Peripheral blood smear
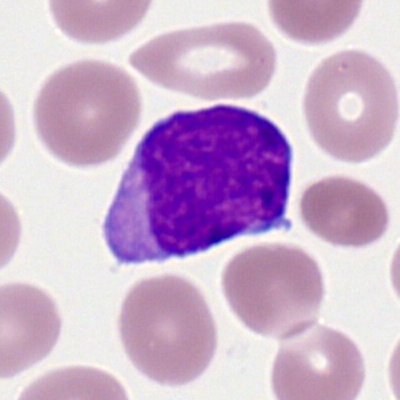 Specimen: peripheral blood smear.
Cell: myeloblast.